Bone marrow aspirate smear: 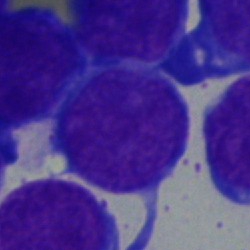 Q: What type of cell is this?
A: A blast.